Cell of interest centered in the field; bone marrow aspirate smear — 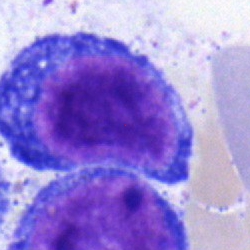
Cell type — proerythroblast.